Bone marrow aspirate smear
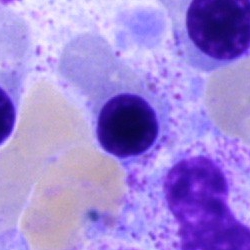Q: What is shown here?
A: This is an erythroblast.